Bone marrow aspirate smear:
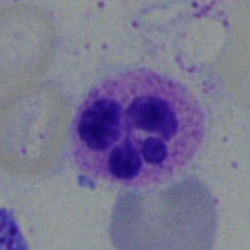
Showing a segmented neutrophil.